Bone marrow aspirate smear — 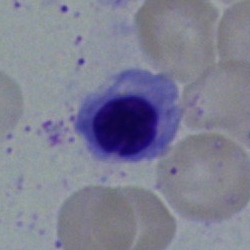
Cell at the center identified as a normoblast.